Bone marrow aspirate smear. Field centered on one cell. Pappenheim-stained: 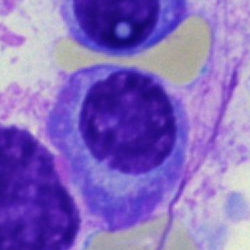
Morphology consistent with a plasma cell.